Bone marrow aspirate smear.
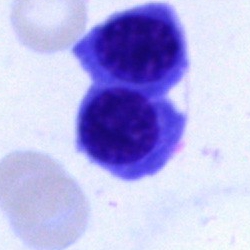

Specimen: bone marrow smear.
Cell type: normoblast.